CellaVision DM96 digital cell image. Peripheral blood smear. 360×363 px
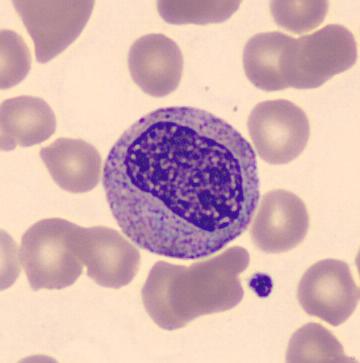
Classification = myelocyte.